Bone marrow aspirate smear; May-Grünwald-Giemsa/Pappenheim stain.
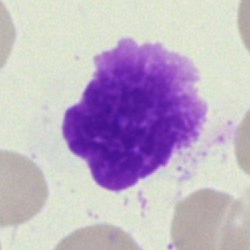 This is an artifact.